Bone marrow smear; MGG-stained:
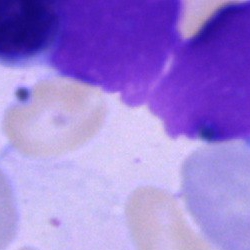Morphology — artefact.